Bone marrow aspirate smear. MGG-stained.
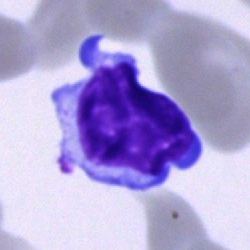 Cell = lymphocyte.